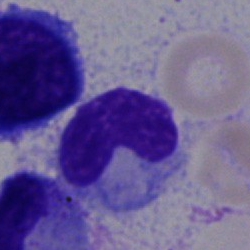
Morphology consistent with a band-form neutrophil.